Bone marrow smear:
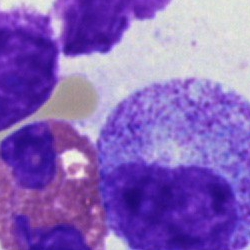 Cell at the center identified as a metamyelocyte.